Bone marrow aspirate smear:
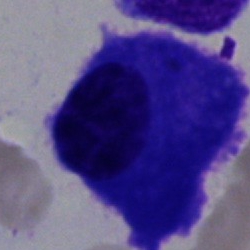

Q: What is shown here?
A: A plasma cell.